Bone marrow smear.
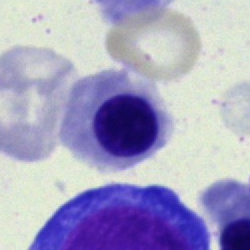

A nucleated red cell.